Bone marrow smear; 250 by 250 pixels:
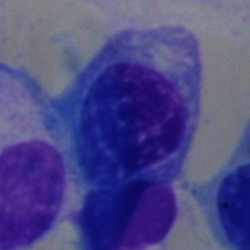 Q: What is shown here?
A: This is an artefact.